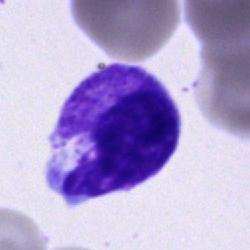Specimen: bone marrow aspirate smear.
Cell: unidentifiable cell.